Bone marrow aspirate smear: 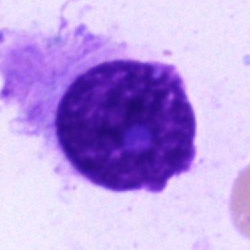 Showing a plasma cell.